Bone marrow smear: 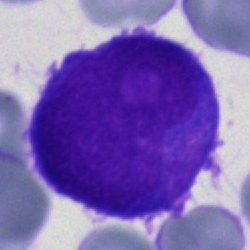
Q: What is the morphological classification of this cell?
A: This is a blast.